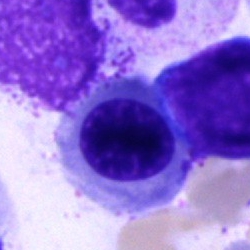This is a nucleated red blood cell.